Bone marrow aspirate smear
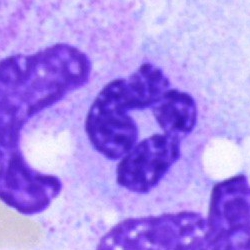
A segmented neutrophil.